Bone marrow aspirate smear. May-Grünwald-Giemsa stain. Cropped around one cell: 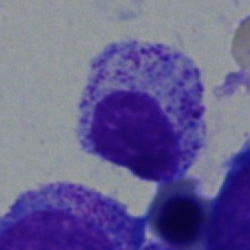
Morphology → myelocyte.